Bone marrow smear.
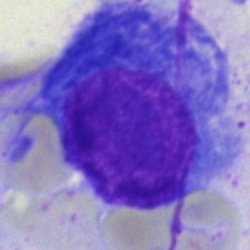Q: What is shown here?
A: Plasma cell.